Bone marrow aspirate smear.
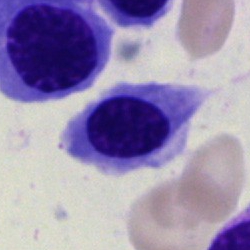Cell = nucleated red blood cell.